Bone marrow smear.
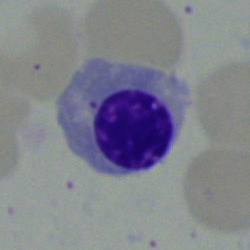Nucleated red blood cell.